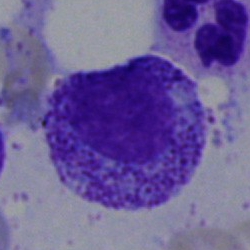A myelocyte.